Peripheral blood film
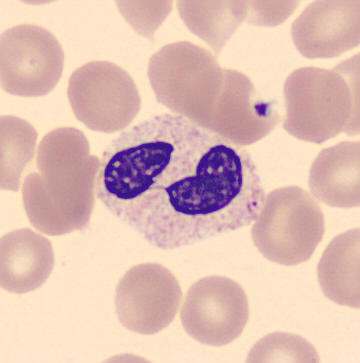

Specimen: peripheral blood smear.
Cell: neutrophil (segmented).
Lineage: myeloid.